Bone marrow smear.
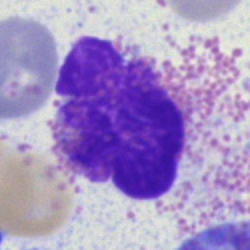 Q: What is shown here?
A: Artefact.